Bone marrow smear: 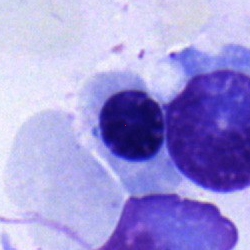 Morphology consistent with a normoblast.